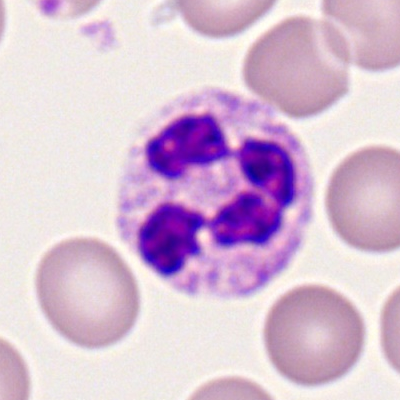
Q: Which cell type is shown here?
A: It is a polymorphonuclear neutrophil.